40× oil immersion. Bone marrow smear.
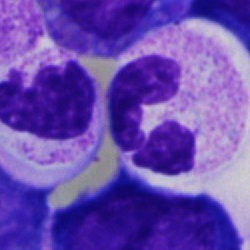The cell shown is a segmented neutrophil.